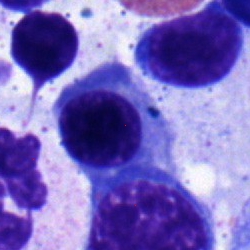

Impression → normoblast.